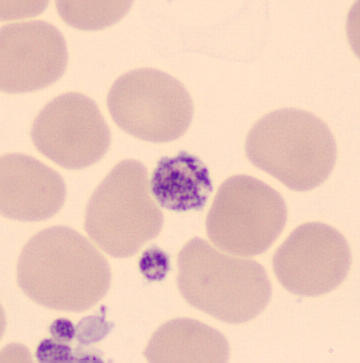Identified as a platelet (thrombocyte).